Bone marrow smear; 40× oil immersion:
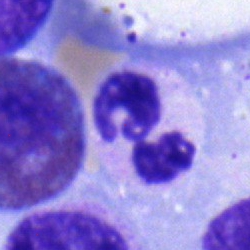

{"cell_type": "neutrophil (segmented)"}